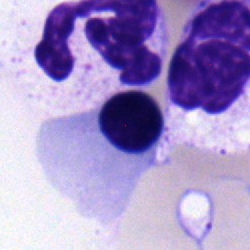
Single-cell crop from a bone marrow smear: normoblast.